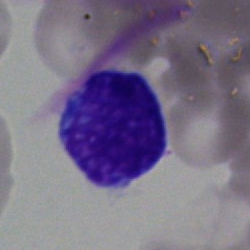 A lymphocyte.